Bone marrow aspirate smear — 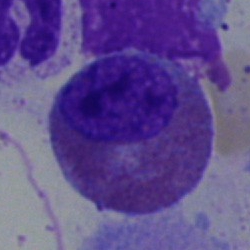 Q: What type of cell is this?
A: Eosinophilic granulocyte.